Peripheral blood film:
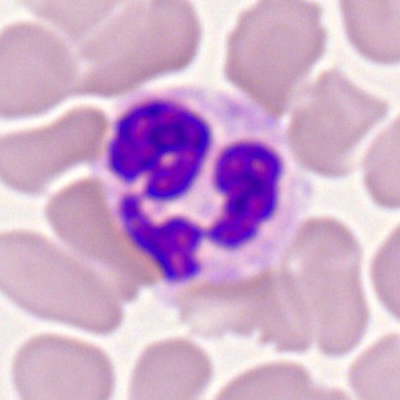
Impression — segmented neutrophil.